Bone marrow aspirate smear:
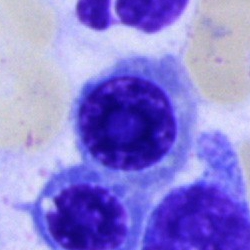Showing a nucleated red blood cell.